May Grünwald-Giemsa stain · peripheral blood film.
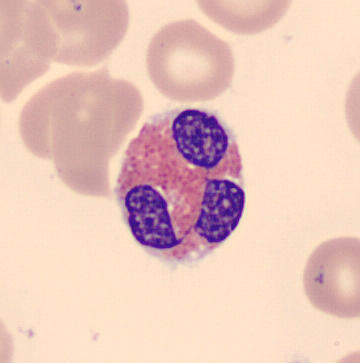Q: What is this?
A: An eosinophilic granulocyte.